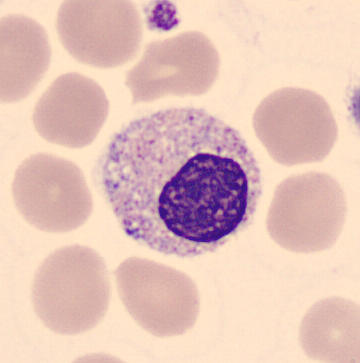 The morphological class is myelocyte.